Bone marrow smear
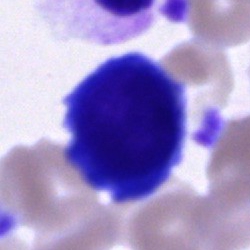Morphological class — unidentifiable cell.